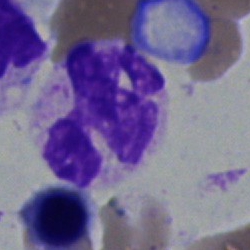Q: Which cell type is shown here?
A: It is a neutrophil (segmented).